40× objective, oil immersion; bone marrow smear; 250×250
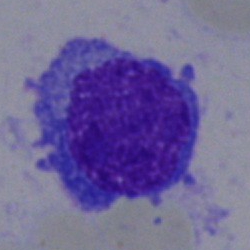

Q: Which cell type is shown here?
A: A plasma cell.